40× objective, oil immersion; bone marrow aspirate smear
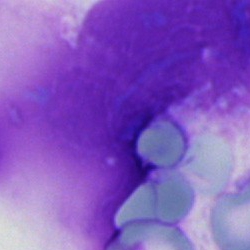 The cell type is artefact.